250 by 250 pixels. Bone marrow aspirate smear:
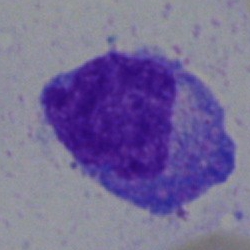The cell is progranulocyte.